Bone marrow smear.
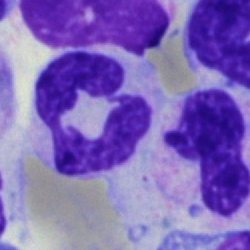
Classification — segmented neutrophil.